Bone marrow smear. 250 by 250 pixels. Brightfield microscopy, 40× oil immersion — 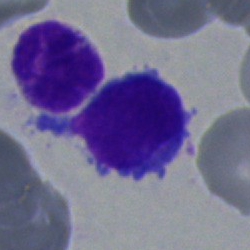

Cell at the center identified as a lymphocyte.